Cell of interest centered in the field; bone marrow smear: 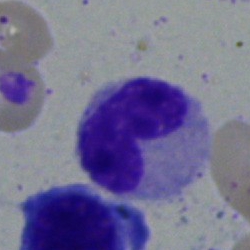 Morphology consistent with a neutrophil (band).